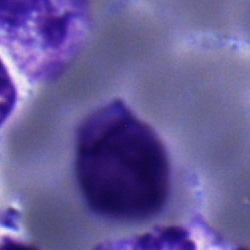 A nucleated red blood cell on a bone marrow smear.